Bone marrow smear
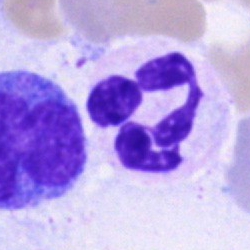 Classification = segmented neutrophil.